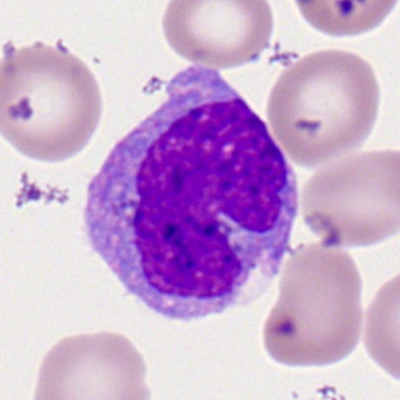Specimen: peripheral blood film.
Classification: monocyte.